Bone marrow aspirate smear — 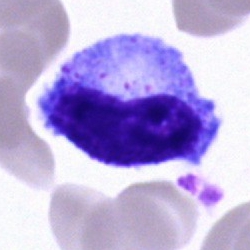

{"cell_type": "promyelocyte"}